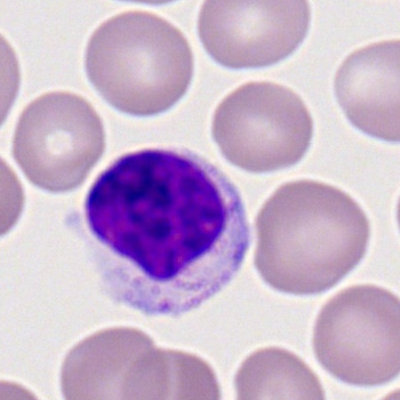
Cell type = typical lymphocyte.